40× objective, oil immersion; bone marrow aspirate smear: 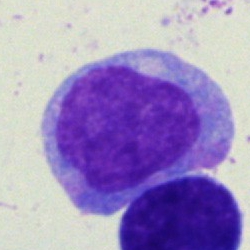Blast.